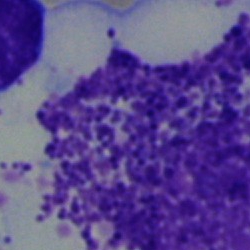An other cell on a bone marrow smear.